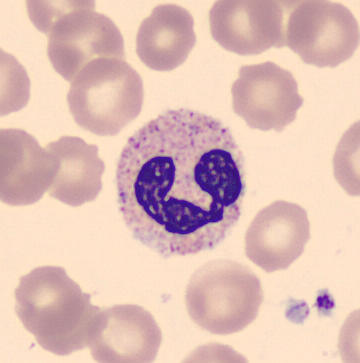
Acquisition: Peripheral blood smear · cell of interest centered in the field. A segmented neutrophil.